Bone marrow aspirate smear · field centered on one cell.
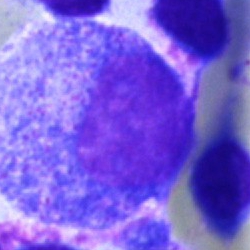 A progranulocyte.